Image size 250×250 · bone marrow aspirate smear: 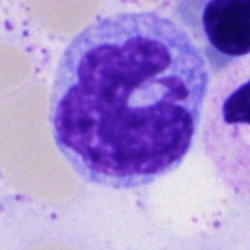Cell at the center identified as a monocyte.